Cell of interest centered in the field. Bone marrow aspirate smear — 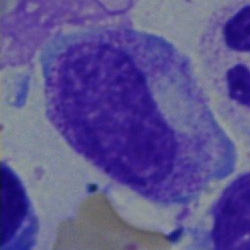 Impression → myelocyte.